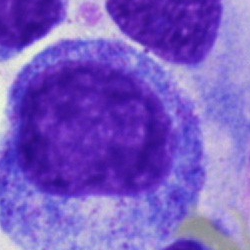
A promyelocyte on a bone marrow smear.